Bone marrow smear:
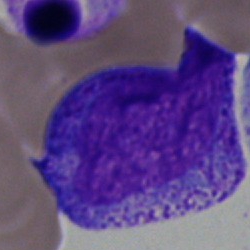Morphology consistent with a stab cell.